Image size 250×250; May-Grünwald-Giemsa stain; bone marrow aspirate smear
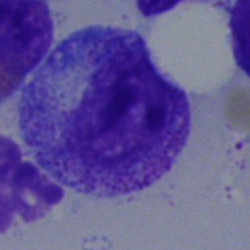

{"cell_type": "progranulocyte"}